Bone marrow aspirate smear: 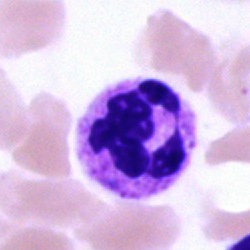 Cell type — neutrophil (segmented).